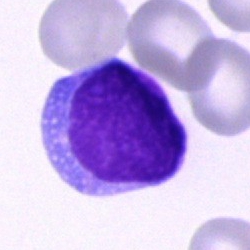
Specimen: bone marrow smear.
Cell type: blast.